Bone marrow aspirate smear:
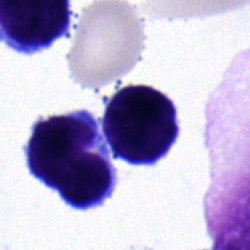
Q: What is the morphological classification of this cell?
A: Lymphocyte.